Bone marrow aspirate smear.
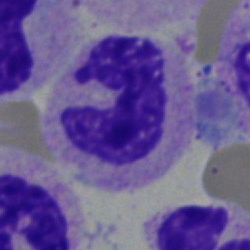 Stab cell.